Peripheral blood smear
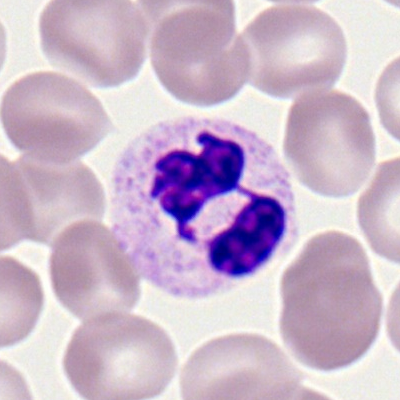This is a neutrophil (segmented).